Bone marrow smear:
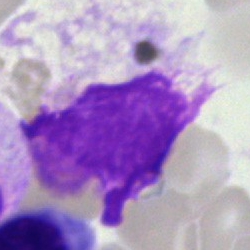

Morphology — artefact.